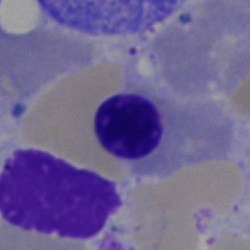{"cell_type": "normoblast", "lineage": "erythroid"}